Bone marrow smear
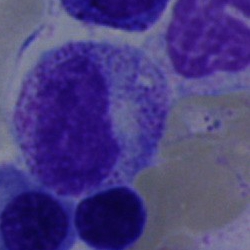 The cell shown is a promyelocyte.